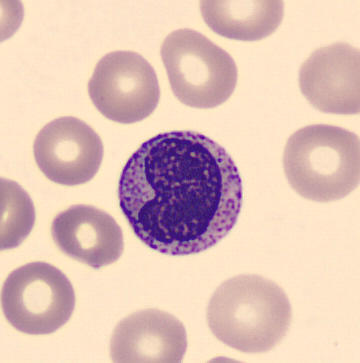
A metamyelocyte.

Preparation: Peripheral blood film.